40× objective, oil immersion · Pappenheim-stained · bone marrow smear.
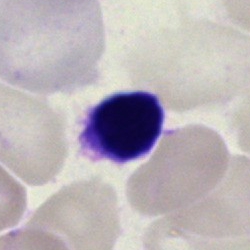

Morphological class: lymphocyte.